Bone marrow aspirate smear: 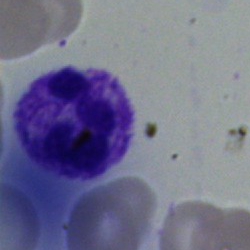 Q: What is shown here?
A: It is a polymorphonuclear neutrophil.